Cell of interest centered in the field. Bone marrow smear.
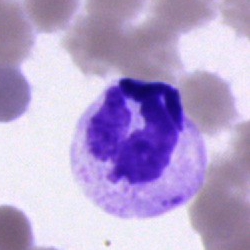

Q: What is the morphological classification of this cell?
A: A segmented neutrophil.